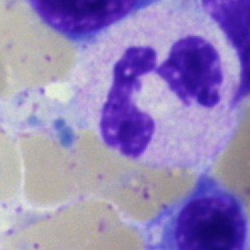 Q: Identify the cell.
A: It is an eosinophilic granulocyte.